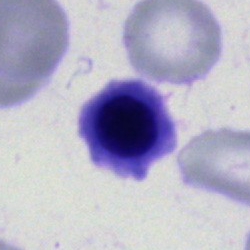

Cell — nucleated red blood cell.